Bone marrow smear: 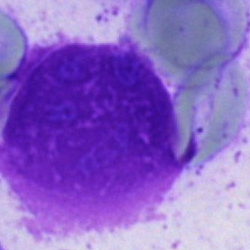 An artifact.